Bone marrow aspirate smear · single-cell crop.
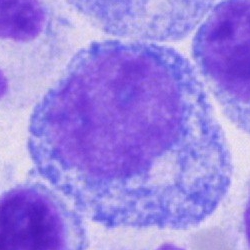The cell shown is a promyelocyte.